Romanowsky stain. 100× oil immersion, 14.14 px/µm. Peripheral blood smear:
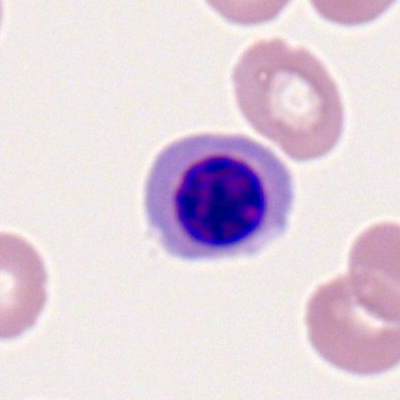
Specimen: peripheral blood film.
Cell: nucleated red blood cell.